Cell of interest centered in the field · bone marrow smear:
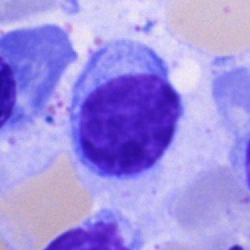 Cell type: lymphocyte.